250×250 px. Bone marrow smear — 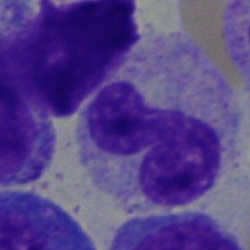

Q: What type of cell is this?
A: It is a band-form neutrophil.